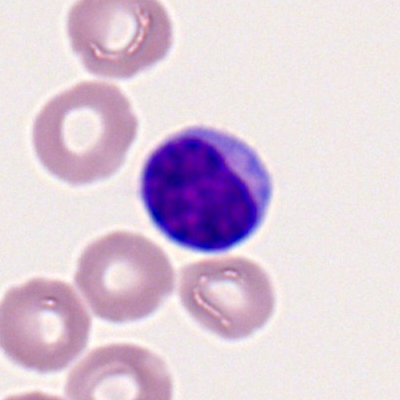
Lymphocyte.